Bone marrow aspirate smear · cropped around one cell: 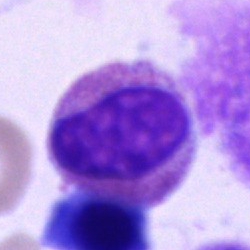
Impression — eosinophil.